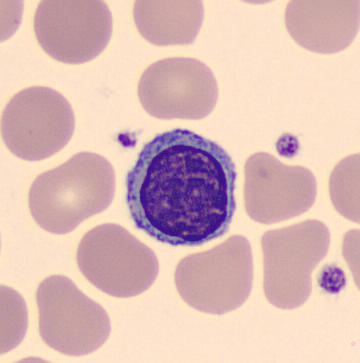
Lymphocyte.

Peripheral blood smear; single-cell crop.